Peripheral blood smear: 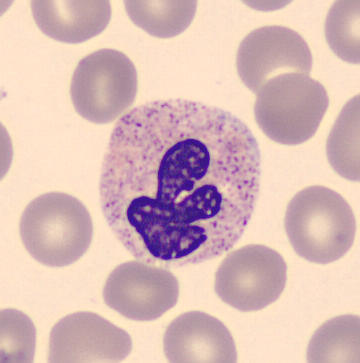The cell type is polymorphonuclear neutrophil.